Bone marrow smear. 40× oil immersion. May-Grünwald-Giemsa stain.
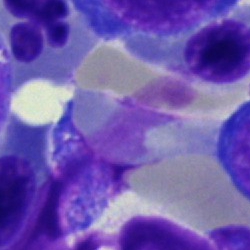
Showing an artefact.